Bone marrow aspirate smear: 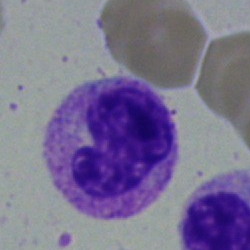 {"cell_type": "band-form neutrophil", "lineage": "myeloid"}